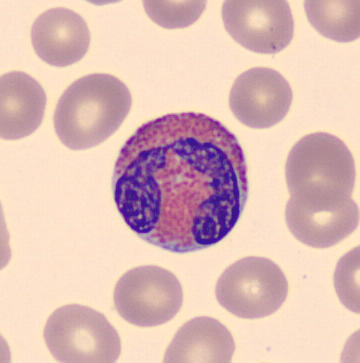
Q: What is the morphological classification of this cell?
A: It is an eosinophil.